Bone marrow aspirate smear; cell of interest centered in the field; brightfield microscopy, 40× oil immersion — 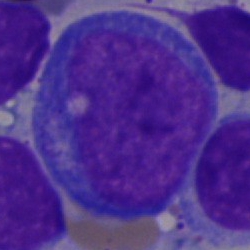The cell shown is a proerythroblast.